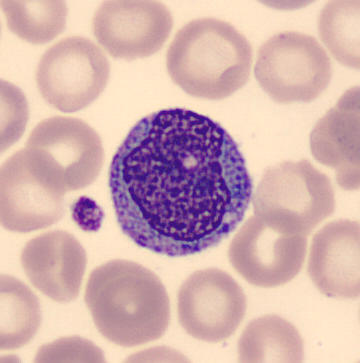 A monocyte.

Preparation: CellaVision DM96. Field centered on one cell. Peripheral blood smear.